Cell of interest centered in the field · bone marrow aspirate smear
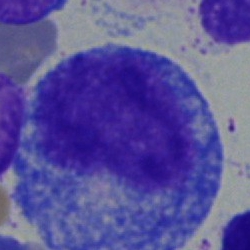Morphology consistent with a progranulocyte.